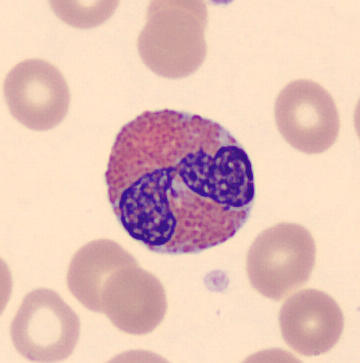Q: What is this?
A: This is an eosinophil. Acquisition: Peripheral blood smear.